Bone marrow smear · Pappenheim-stained · brightfield microscopy, 40× oil immersion:
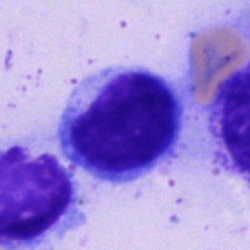 This is a lymphocyte.